Field centered on one cell. Brightfield, 40× oil-immersion objective. Bone marrow smear — 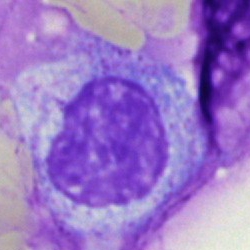

Myelocyte.